Peripheral blood film; cropped around one cell
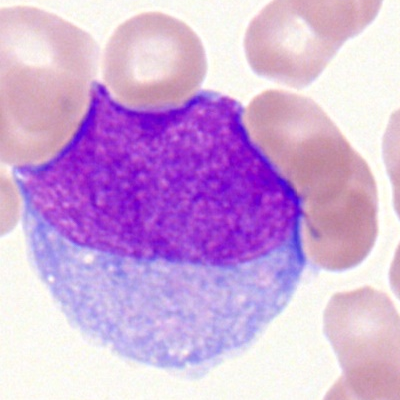 Myeloblast.